Bone marrow aspirate smear — 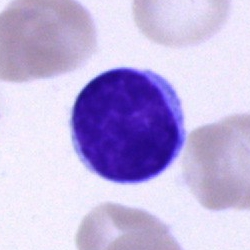The cell type is lymphocyte.